Peripheral blood smear — 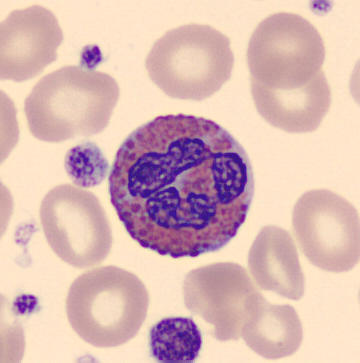

Specimen: peripheral blood film.
Classification: eosinophil.